Peripheral blood film; 400 by 400 pixels; M8 digital microscope (Precipoint), 100× oil immersion.
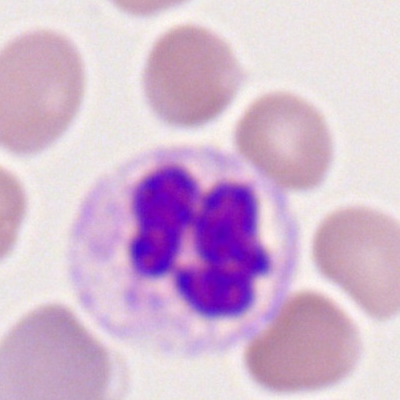
A polymorphonuclear neutrophil.